Single-cell crop; 40× objective, oil immersion; bone marrow aspirate smear — 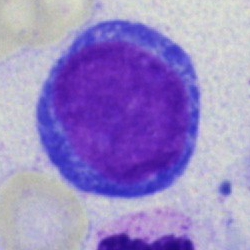 Q: Which cell type is shown here?
A: It is a blast cell.